Bone marrow aspirate smear:
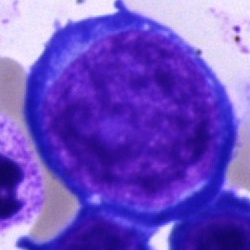Specimen: bone marrow smear.
Classification: proerythroblast.